Bone marrow smear:
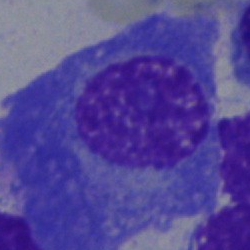

The cell shown is a plasmacyte.